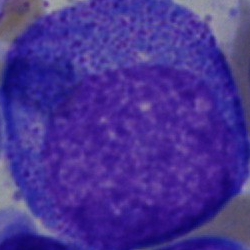

{"cell_type": "progranulocyte", "lineage": "myeloid"}